Bone marrow smear.
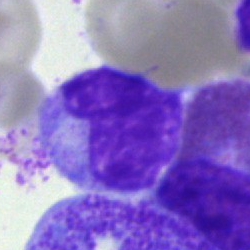
Morphological class: monocyte.